Bone marrow smear. 40× objective, oil immersion:
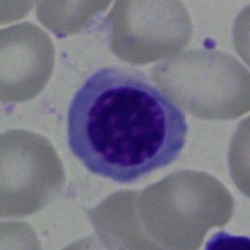 The cell type is normoblast.